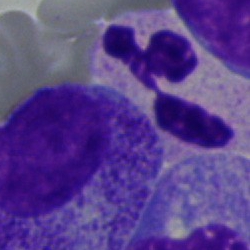 Bone marrow aspirate smear, cell at the center — segmented neutrophil.